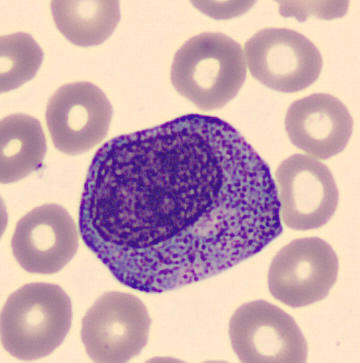 Peripheral blood smear.
Cell at the center identified as a promyelocyte.